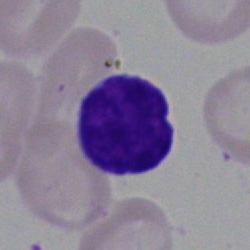

Specimen: bone marrow smear.
Cell type: lymphocyte.
Lineage: lymphoid.